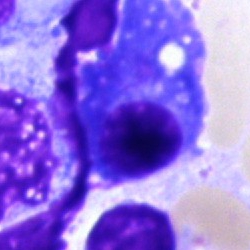
Specimen: bone marrow aspirate smear.
Cell type: plasmacyte.